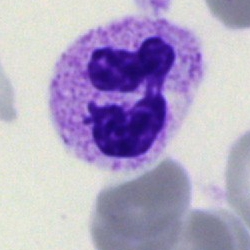

Specimen: bone marrow aspirate smear.
Morphological class: neutrophil (segmented).
Lineage: myeloid.